Bone marrow smear: 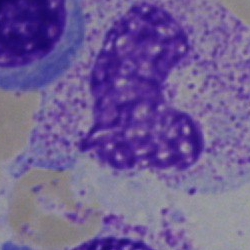
Specimen: bone marrow smear.
Cell type: artifact.